Bone marrow smear: 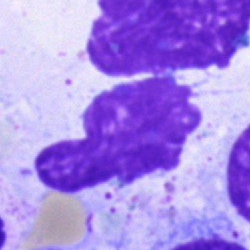An artifact.